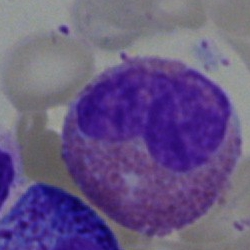

Impression — eosinophilic granulocyte.